40× oil immersion; bone marrow smear: 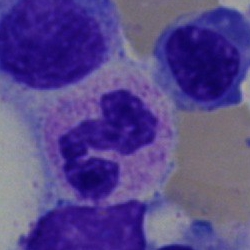

Q: What is shown here?
A: Segmented neutrophil.